Bone marrow smear · 250 by 250 pixels.
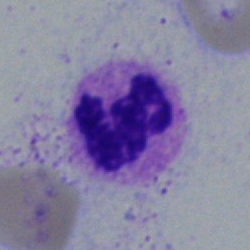Morphology consistent with a polymorphonuclear neutrophil.